Bone marrow smear. May-Grünwald-Giemsa/Pappenheim stain.
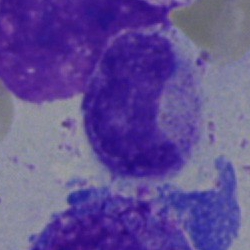
Morphology — band neutrophil.